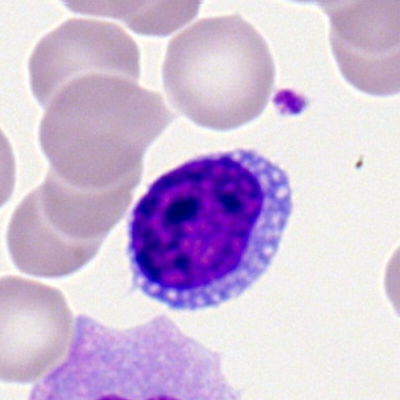 This is a typical lymphocyte.